Bone marrow aspirate smear
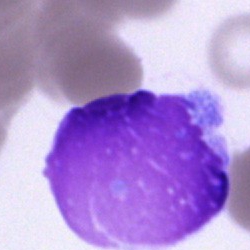Q: What cell is this?
A: It is a blast cell.